May Grünwald-Giemsa stain · peripheral blood smear: 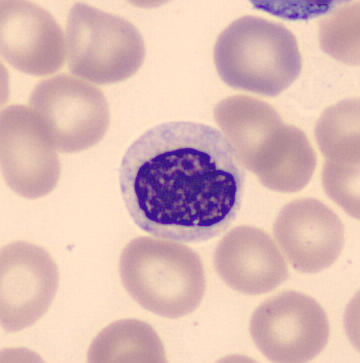Cell at the center identified as a metamyelocyte.